Bone marrow aspirate smear · MGG-stained
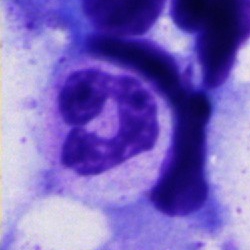 This is a polymorphonuclear neutrophil.